Bone marrow smear:
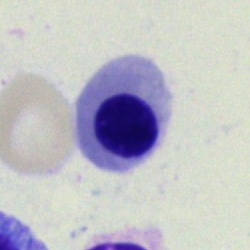

Cell at the center identified as an erythroblast.